Peripheral blood smear; Romanowsky-stained; 400×400:
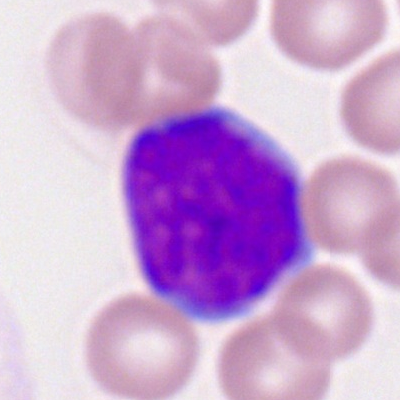 Myeloid blast.